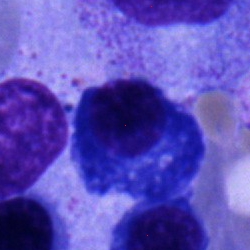 Q: What cell is this?
A: This is a plasma cell.